Bone marrow smear. Cropped around one cell
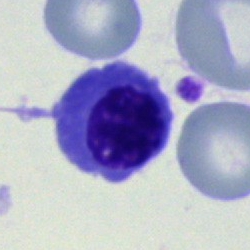Q: What is the morphological classification of this cell?
A: It is a normoblast.